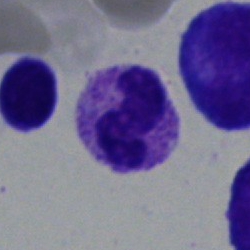

Cell type = neutrophil (segmented).